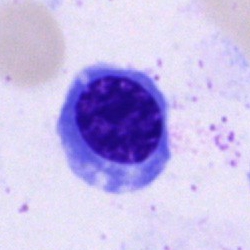

An erythroblast.